MGG-stained; bone marrow smear: 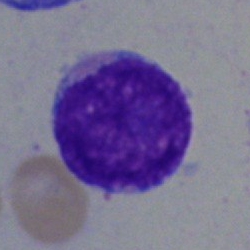 Morphology consistent with a blast.